Field centered on one cell; Pappenheim-stained; bone marrow aspirate smear — 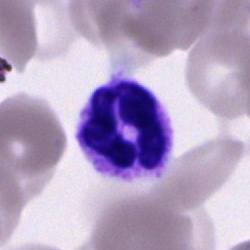Classification = segmented neutrophil.